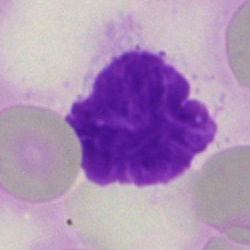Single-cell crop from a bone marrow smear: artifact.